Cell of interest centered in the field; bone marrow aspirate smear; 250×250 px — 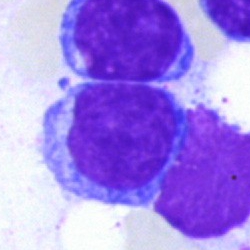
Impression — lymphocyte.